Bone marrow smear: 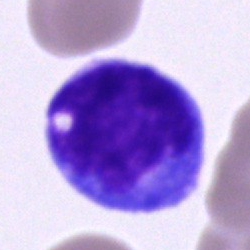Cell type: monocyte.